Bone marrow aspirate smear — 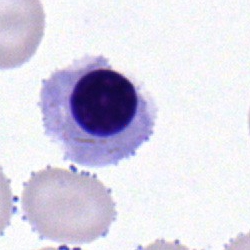A nucleated red cell.